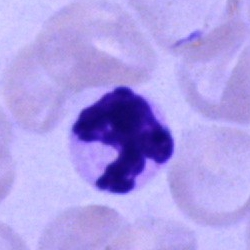

Showing a polymorphonuclear neutrophil.